Bone marrow smear
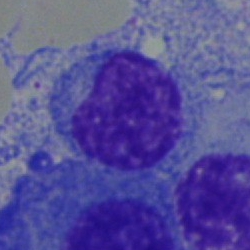Cell: lymphocyte.